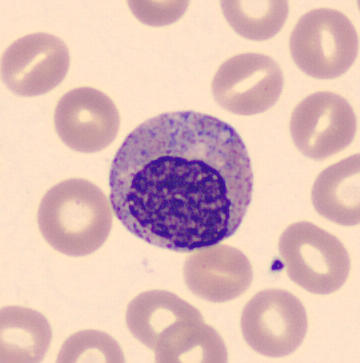 Image: 360 by 363 pixels.
Specimen: peripheral blood film.
Cell type: myelocyte.
Lineage: myeloid.